40× objective, oil immersion. Bone marrow smear: 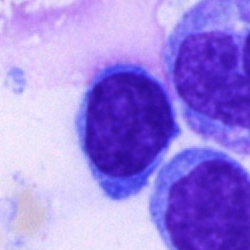

Morphology — lymphocyte.